250 by 250 pixels · bone marrow aspirate smear:
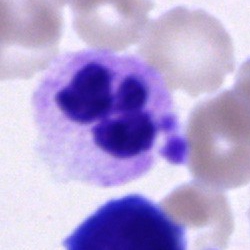
Classification — neutrophil (segmented).